Bone marrow smear
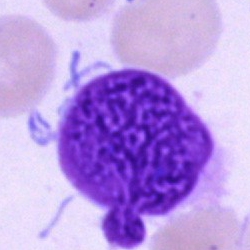An artefact.